Bone marrow smear — 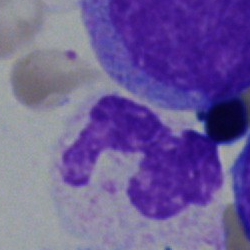
The cell shown is a polymorphonuclear neutrophil.